Bone marrow aspirate smear.
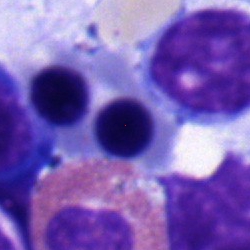
This is a nucleated red blood cell.